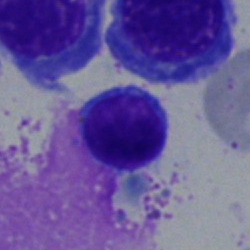Specimen: bone marrow smear.
Morphological class: lymphocyte.